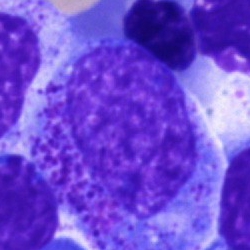

Bone marrow smear showing a progranulocyte.